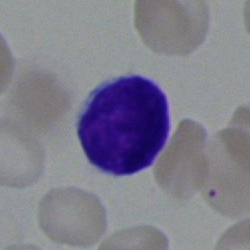

Morphology — lymphocyte.